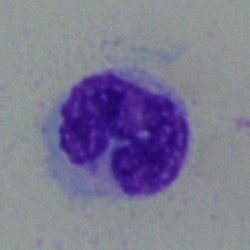

Q: What cell is this?
A: A monocyte.